Single-cell crop · bone marrow aspirate smear · brightfield, 40× oil-immersion objective: 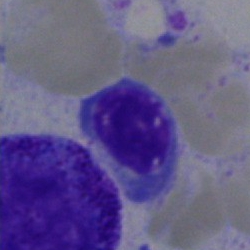Specimen: bone marrow aspirate smear.
Cell: nucleated red blood cell.